Brightfield, 40× oil-immersion objective. Field centered on one cell. Bone marrow aspirate smear: 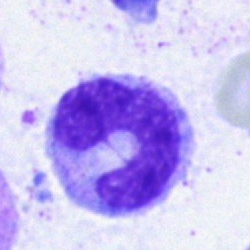
Q: What is shown here?
A: A neutrophil (band).